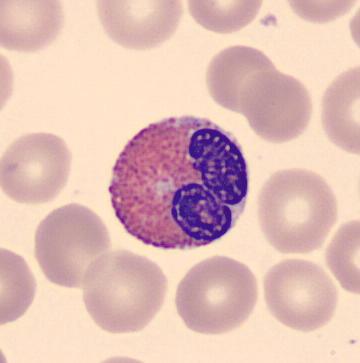

Cell = eosinophilic granulocyte.